Bone marrow aspirate smear:
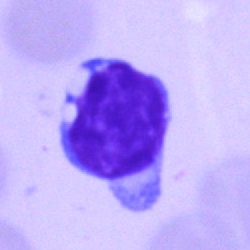Morphology — lymphocyte.